Bone marrow smear; cropped around one cell: 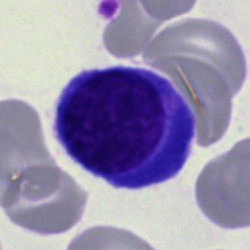 Specimen: bone marrow aspirate smear.
Cell type: erythroblast.
Lineage: erythroid.